Bone marrow aspirate smear.
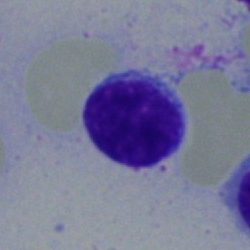

Showing a lymphocyte.